40× objective, oil immersion · bone marrow aspirate smear · May-Grünwald-Giemsa/Pappenheim stain: 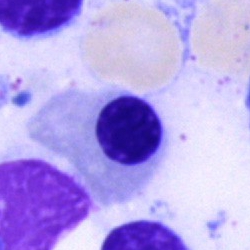
Showing a nucleated red cell.